Bone marrow aspirate smear.
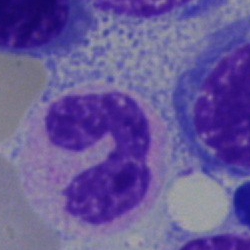 Cell type = stab cell.